Peripheral blood smear:
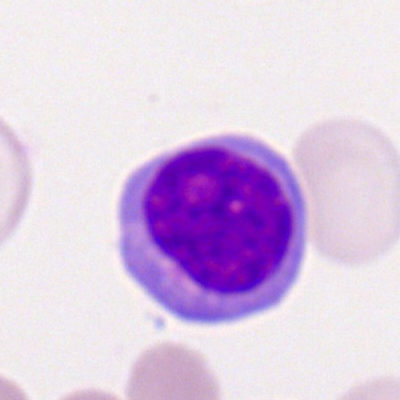

{"cell_type": "lymphocyte"}